Image size 250×250; May-Grünwald-Giemsa/Pappenheim stain; bone marrow smear: 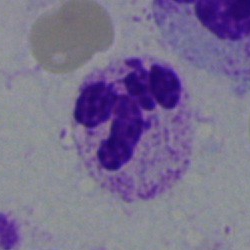

Classification — segmented neutrophil.